Bone marrow smear
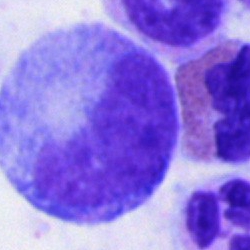 Showing a metamyelocyte.